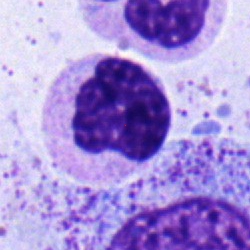
The cell is neutrophil (band).